Peripheral blood film — 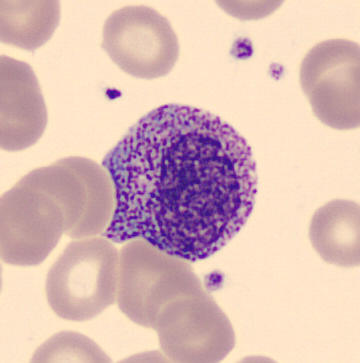Q: Identify the cell.
A: This is a myelocyte.